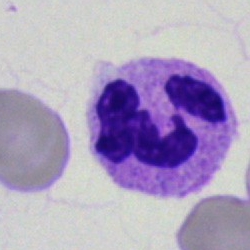

Morphology — segmented neutrophil.